Bone marrow aspirate smear · May-Grünwald-Giemsa/Pappenheim stain — 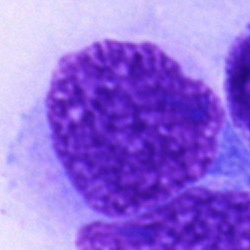 Q: What is shown here?
A: An artefact.